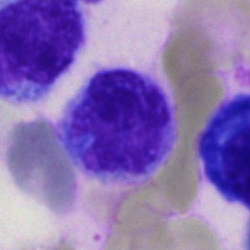The morphological class is monocyte.